Bone marrow smear · 250×250:
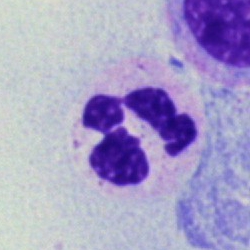
Q: What is the morphological classification of this cell?
A: This is a polymorphonuclear neutrophil.